Bone marrow smear · field centered on one cell.
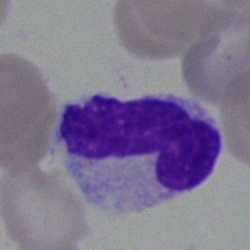
Cell = band-form neutrophil.